Bone marrow aspirate smear — 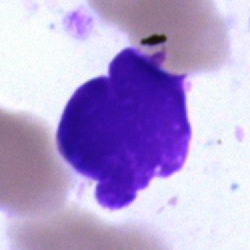
{"cell_type": "artifact"}